Bone marrow smear — 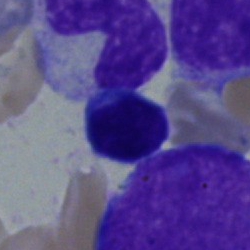A lymphocyte.